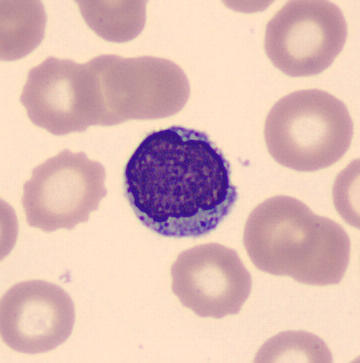Image: Peripheral blood smear; May Grünwald-Giemsa stain.

Morphology consistent with a lymphocyte.